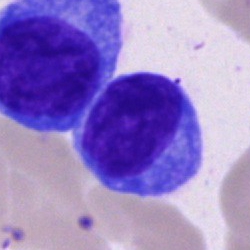
Morphological class = plasmacyte.